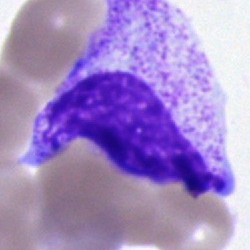

{"cell_type": "myelocyte"}